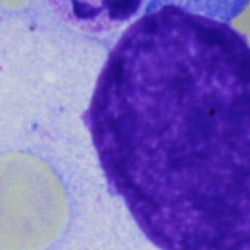Bone marrow aspirate smear, cell at the center — artefact.